Bone marrow smear — 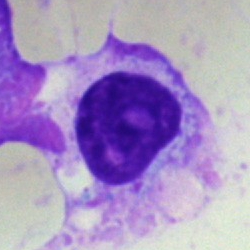
Q: What cell is this?
A: It is a plasmacyte.